Bone marrow aspirate smear.
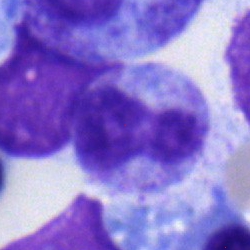

Q: What type of cell is this?
A: It is a neutrophil (band).